Bone marrow aspirate smear: 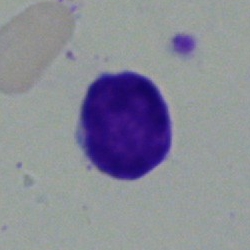 {"cell_type": "lymphocyte"}